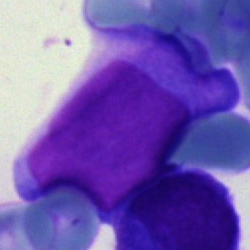
A blast.